Bone marrow aspirate smear
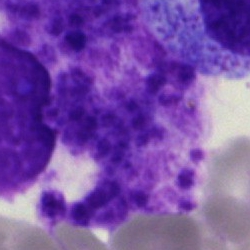Cell: artifact.